Bone marrow smear; 250 by 250 pixels — 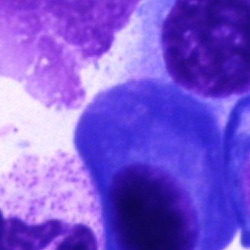
Specimen: bone marrow smear.
Morphological class: plasmacyte.
Lineage: lymphoid.